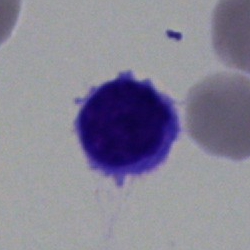Specimen: bone marrow aspirate smear.
Cell type: lymphocyte.
Lineage: lymphoid.